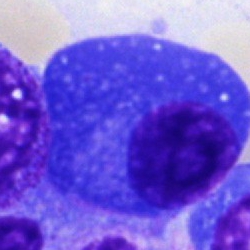

Specimen: bone marrow smear.
Morphological class: plasmacyte.